Single-cell crop; bone marrow aspirate smear: 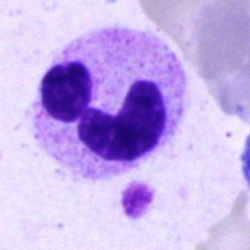The cell is neutrophil (segmented).